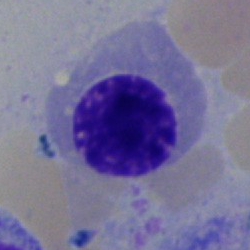

Cell — nucleated red cell.